Peripheral blood smear: 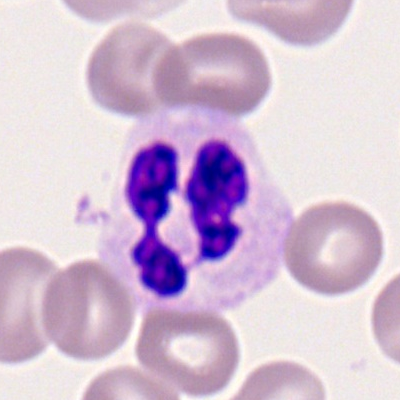
Cell type = polymorphonuclear neutrophil.